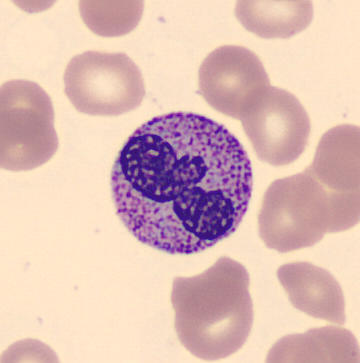 {"cell_type": "stab cell", "lineage": "myeloid"}

Preparation: Peripheral blood film.